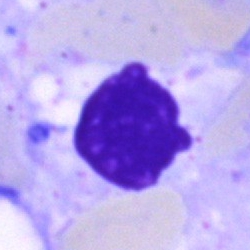
Cell at the center identified as an artifact.